Bone marrow smear · cropped around one cell — 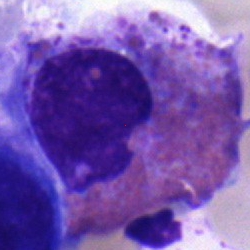
Q: Identify the cell.
A: It is an eosinophil.